Field centered on one cell. Bone marrow smear — 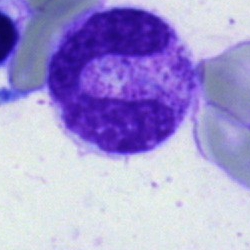

Specimen: bone marrow aspirate smear.
Cell: segmented neutrophil.
Lineage: myeloid.